Bone marrow smear
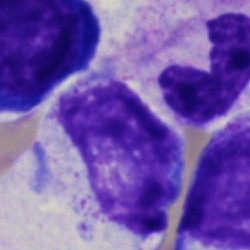Morphology consistent with a myelocyte.